250×250 · bone marrow smear · MGG-stained: 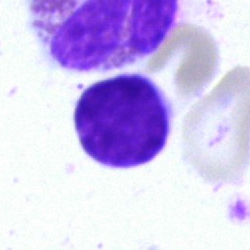

Impression — lymphocyte.